250×250 px · bone marrow smear.
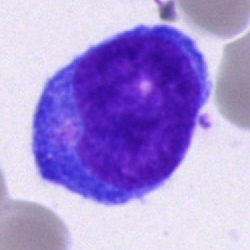Morphology consistent with a blast.